250×250 px · bone marrow smear
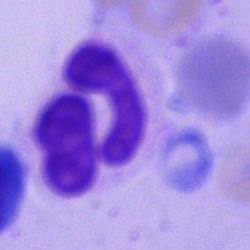

{"cell_type": "polymorphonuclear neutrophil"}